Peripheral blood film; cropped around one cell: 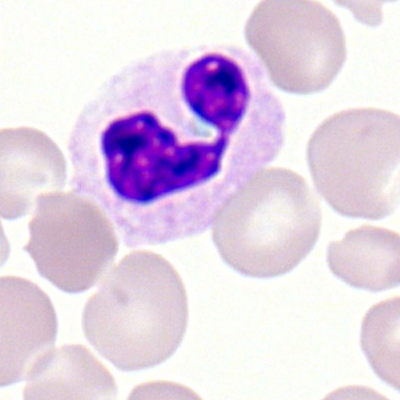

The cell type is neutrophil (segmented).